Bone marrow aspirate smear.
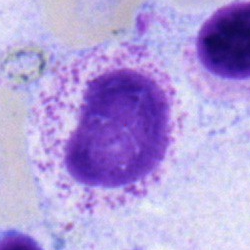 Specimen: bone marrow aspirate smear.
Cell: metamyelocyte.
Lineage: myeloid.